Bone marrow aspirate smear
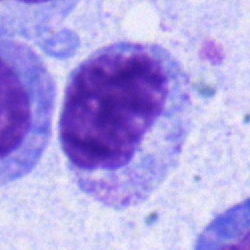 Morphological class: myelocyte.